Bone marrow aspirate smear:
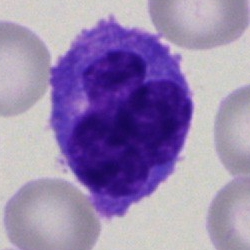

Cell at the center identified as a monocyte.